Peripheral blood smear — 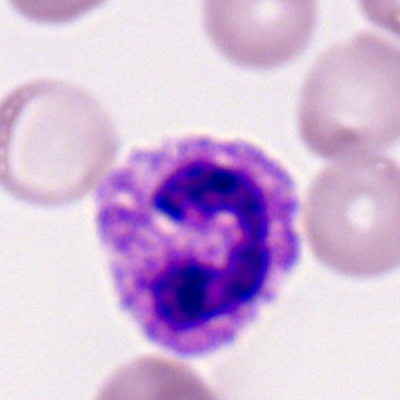

Impression → polymorphonuclear neutrophil.